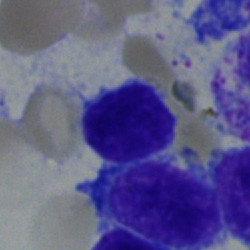

Specimen: bone marrow smear.
Cell type: lymphocyte.